Bone marrow smear
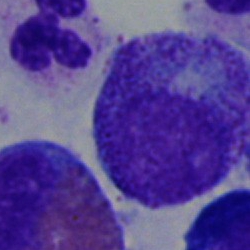
Showing a promyelocyte.